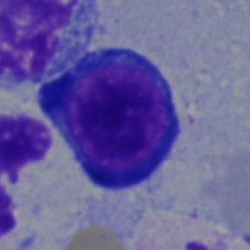

Q: What cell is this?
A: A pronormoblast.